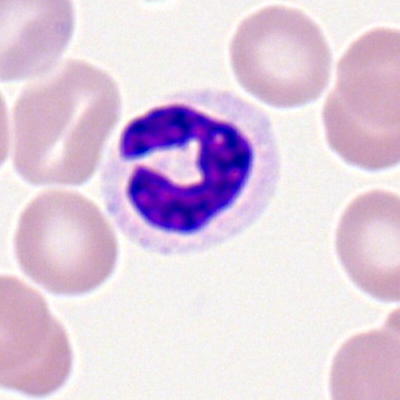 Classification: polymorphonuclear neutrophil.